Brightfield, 40× oil-immersion objective · Pappenheim-stained · bone marrow aspirate smear
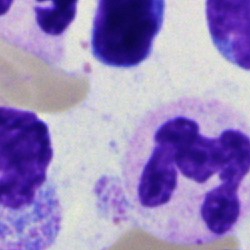

Impression → polymorphonuclear neutrophil.